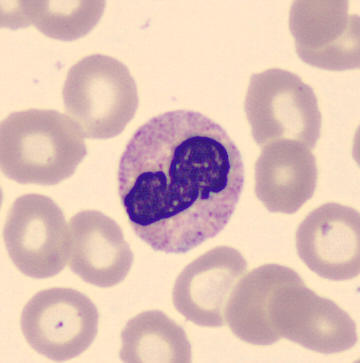
Cell of interest centered in the field. Peripheral blood smear. CellaVision DM96.
Showing a band neutrophil.